Bone marrow aspirate smear — 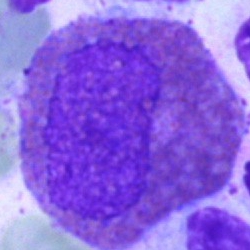

Showing an eosinophil.